Cropped around one cell. Bone marrow smear:
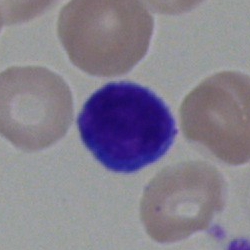
Showing a hairy cell.